Peripheral blood smear.
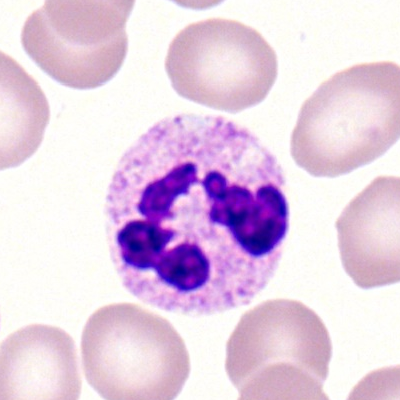
Impression → polymorphonuclear neutrophil.